250 by 250 pixels; bone marrow aspirate smear: 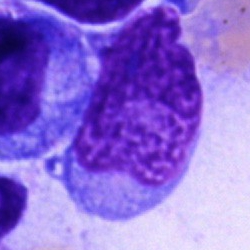 {"cell_type": "unidentifiable cell"}